Romanowsky-type stain; 400×400 px; peripheral blood smear.
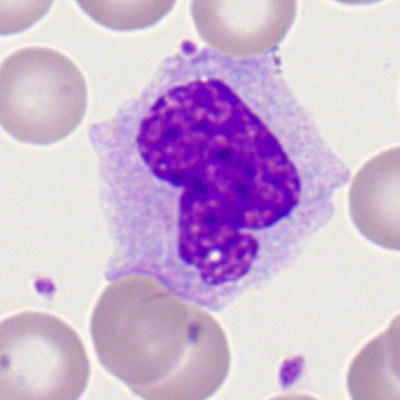
Cell type — monocyte.